Bone marrow aspirate smear; May-Grünwald-Giemsa/Pappenheim stain — 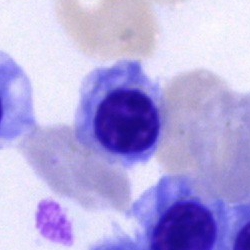
This is a nucleated red cell.